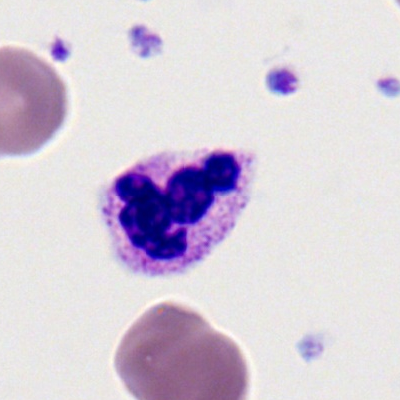

Specimen: peripheral blood smear.
Cell: segmented neutrophil.